Bone marrow smear; field centered on one cell.
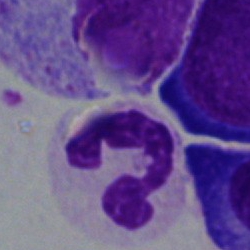Q: Which cell type is shown here?
A: It is a polymorphonuclear neutrophil.